May-Grünwald-Giemsa/Pappenheim stain · bone marrow aspirate smear · brightfield, 40× oil-immersion objective: 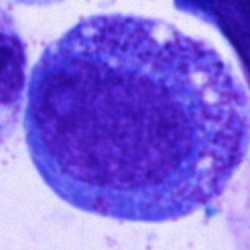The cell shown is a progranulocyte.